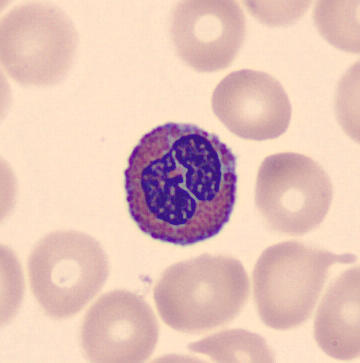Q: What type of cell is this?
A: This is an eosinophilic granulocyte. CellaVision DM96; peripheral blood smear.